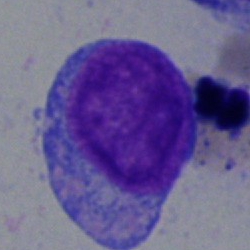

The cell shown is a blast.